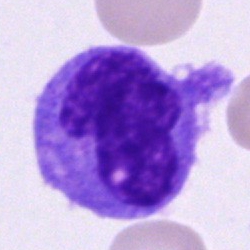

Bone marrow smear showing a monocyte.